Bone marrow smear:
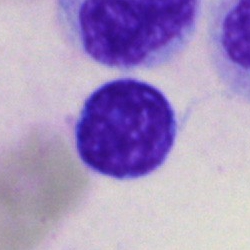

Specimen: bone marrow smear.
Cell type: lymphocyte.
Lineage: lymphoid.